Image size 250×250. Bone marrow smear:
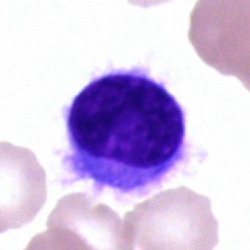Morphology consistent with a hairy cell.